Brightfield microscopy, 40× oil immersion; bone marrow aspirate smear; 250 by 250 pixels: 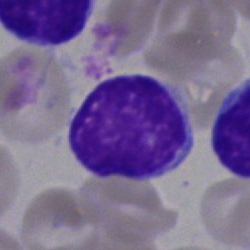Lymphocyte.